Bone marrow smear · 40× oil immersion: 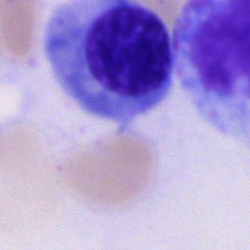

This is an erythroblast.